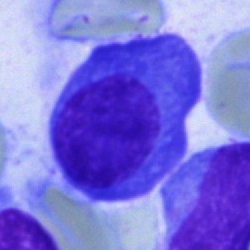 A plasmacyte.